Bone marrow aspirate smear · May-Grünwald-Giemsa stain · 250 by 250 pixels:
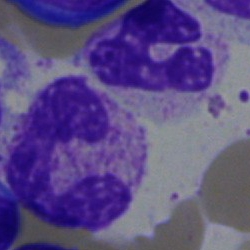Neutrophil (segmented).